Image size 250×250; bone marrow aspirate smear
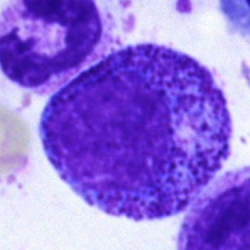 Q: What cell is this?
A: It is a promyelocyte.